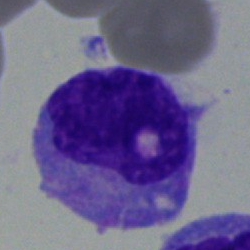 {"cell_type": "monocyte", "lineage": "myeloid"}